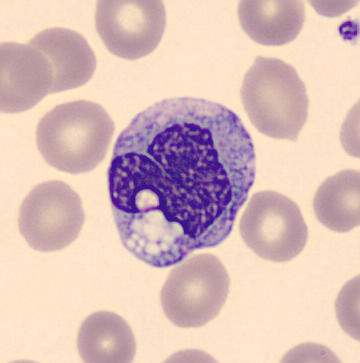
Cell: monocyte.